Bone marrow smear · field centered on one cell.
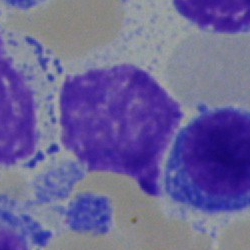Specimen: bone marrow aspirate smear.
Cell type: lymphocyte.
Lineage: lymphoid.